Bone marrow aspirate smear.
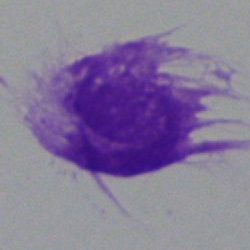 The cell type is artefact.